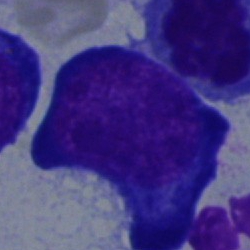Q: What is shown here?
A: Proerythroblast.